250×250. Pappenheim-stained. Bone marrow smear: 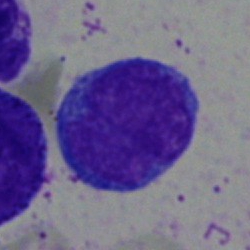 Cell — blast.